MGG-stained. Bone marrow aspirate smear:
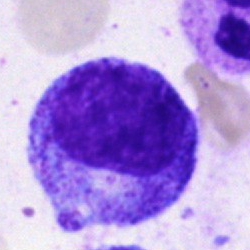Promyelocyte.